Cell of interest centered in the field; bone marrow aspirate smear
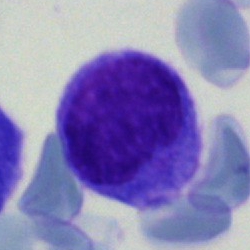
Q: Identify the cell.
A: This is a blast cell.